Bone marrow smear · 40× objective, oil immersion · single-cell crop — 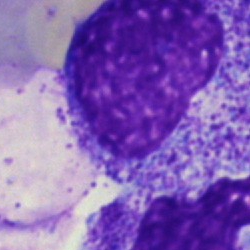Morphological class — metamyelocyte.